May-Grünwald-Giemsa stain; bone marrow aspirate smear: 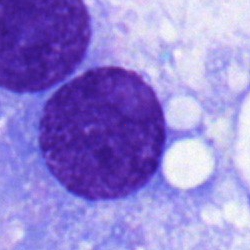

This is a plasma cell.